Bone marrow smear; single-cell crop — 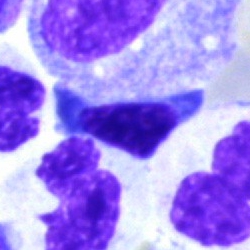Q: What is shown here?
A: An artefact.